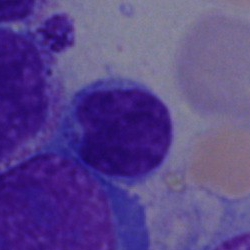Impression → lymphocyte.